Bone marrow smear · May-Grünwald-Giemsa/Pappenheim stain — 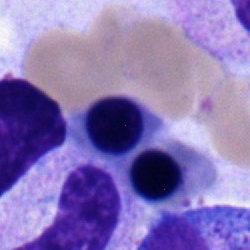

The cell is normoblast.